Bone marrow aspirate smear:
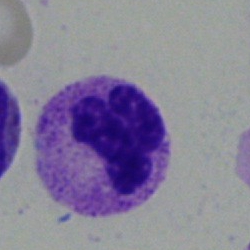Cell at the center identified as a segmented neutrophil.